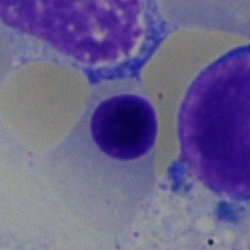

The morphological class is nucleated red blood cell.